Bone marrow aspirate smear · 250×250 · cropped around one cell — 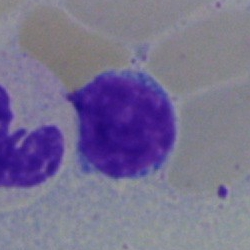Morphological class = lymphocyte.